Bone marrow smear
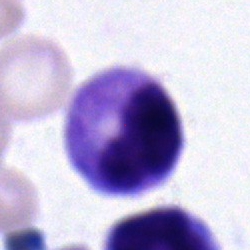 Cell: metamyelocyte.